Field centered on one cell · bone marrow aspirate smear.
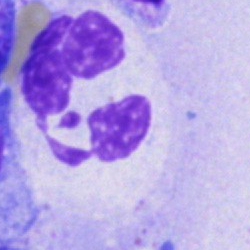

The cell is neutrophil (segmented).